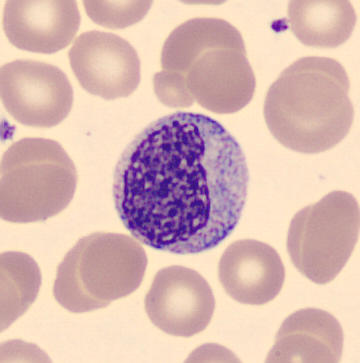 Q: What is shown here?
A: This is a myelocyte. Acquisition: CellaVision DM96; image size 360×363; peripheral blood smear.